Bone marrow aspirate smear · image size 250×250 · May-Grünwald-Giemsa stain — 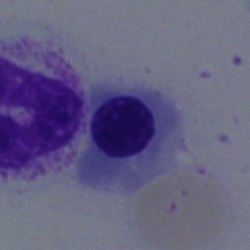
A nucleated red blood cell.